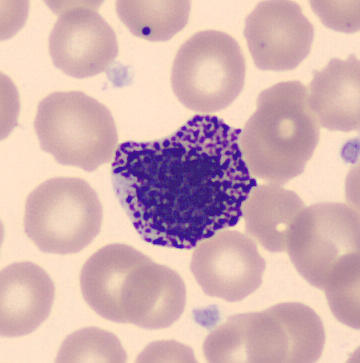
Preparation: MGG-stained. Peripheral blood smear. The cell shown is a basophil.